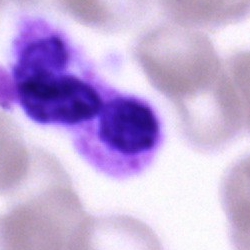
The cell shown is a segmented neutrophil.